Brightfield, 40× oil-immersion objective; bone marrow aspirate smear; image size 250×250 — 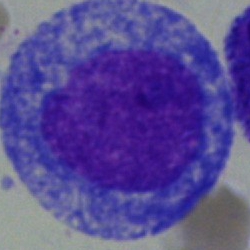 {"cell_type": "progranulocyte", "lineage": "myeloid"}